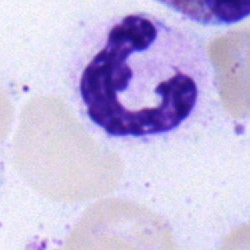 Cell type — neutrophil (segmented).